May-Grünwald-Giemsa stain · bone marrow smear · brightfield microscopy, 40× oil immersion: 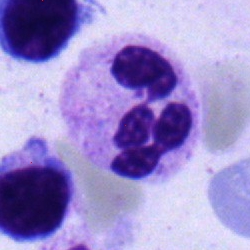 Morphological class: segmented neutrophil.